250 by 250 pixels · single-cell crop · bone marrow smear.
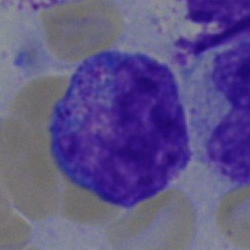
Morphological class: myelocyte.